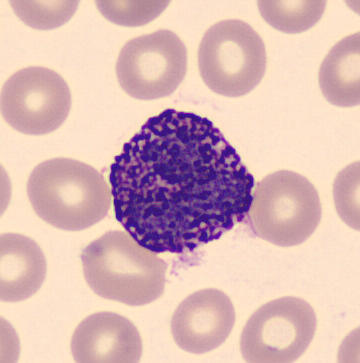
Basophilic granulocyte.